May-Grünwald-Giemsa/Pappenheim stain. Bone marrow smear. 40× objective, oil immersion:
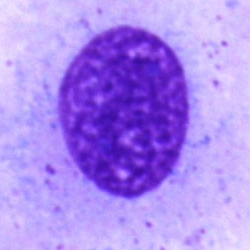
{"cell_type": "artefact"}